Bone marrow smear — 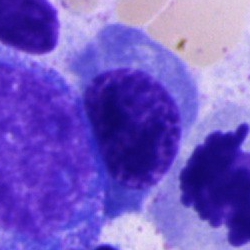

Morphology — normoblast.